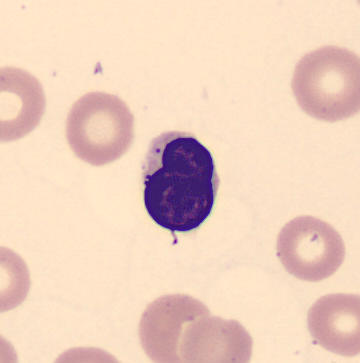 Peripheral blood smear showing a nucleated red cell.